Romanowsky-type stain; 400×400; peripheral blood film — 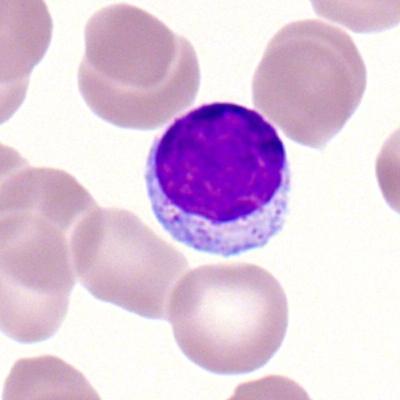Morphology consistent with a lymphocyte.